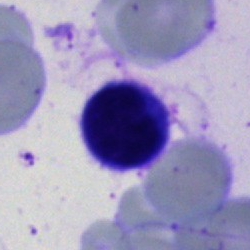 Cell — lymphocyte.